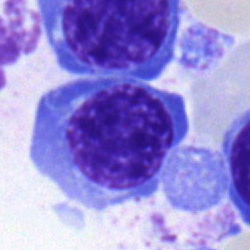Cell type = nucleated red cell.